Bone marrow smear.
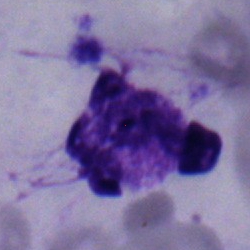
The cell is segmented neutrophil.